Bone marrow aspirate smear
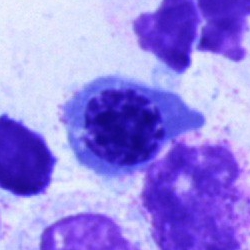

Morphological class: normoblast.